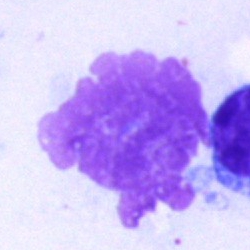 Q: What is shown here?
A: Artifact.